Bone marrow aspirate smear.
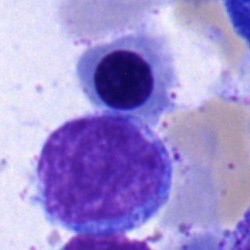

Showing a nucleated red cell.